Bone marrow smear: 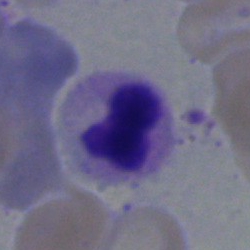 Q: What type of cell is this?
A: This is a polymorphonuclear neutrophil.